250×250; bone marrow aspirate smear:
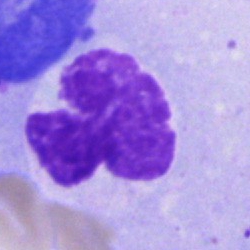 Showing an artefact.